Bone marrow smear — 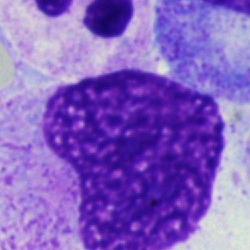 Q: What is shown here?
A: An artifact.